May-Grünwald-Giemsa stain. Bone marrow smear
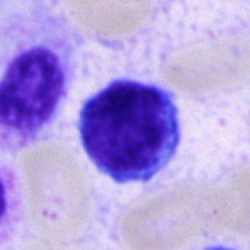Cell type — lymphocyte.